Bone marrow aspirate smear: 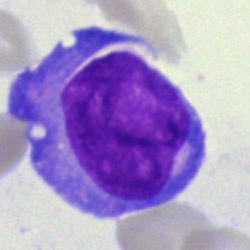 Classification — blast.